Bone marrow smear: 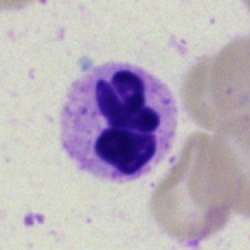

Morphology — segmented neutrophil.